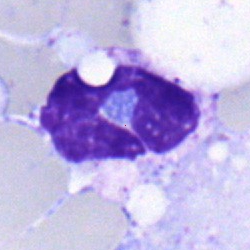Cell type: neutrophil (segmented).